Bone marrow aspirate smear; 40× objective, oil immersion.
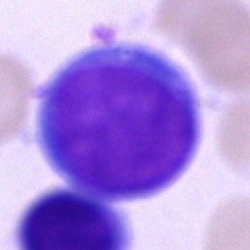Classification: blast cell.